Peripheral blood smear.
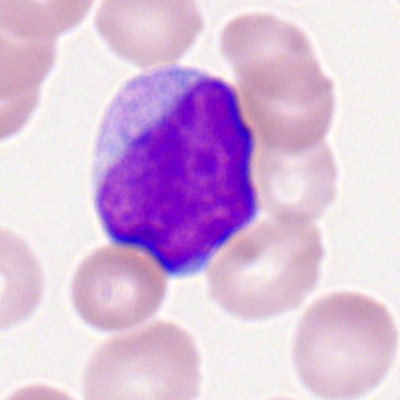

Showing a myeloblast.